Bone marrow aspirate smear:
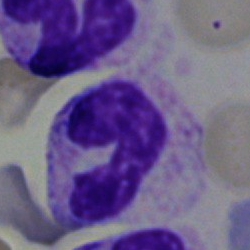Q: What cell is this?
A: Stab cell.